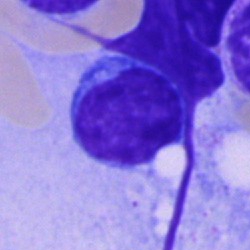

Q: Identify the cell.
A: This is a lymphocyte.